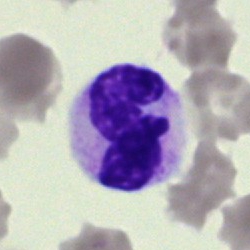 Cell type = neutrophil (segmented).